Bone marrow aspirate smear · Pappenheim-stained · image size 250×250 — 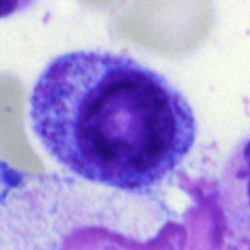
{"cell_type": "myelocyte", "lineage": "myeloid"}